Bone marrow smear · Pappenheim-stained · brightfield, 40× oil-immersion objective
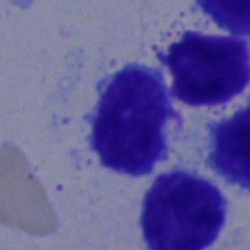 Specimen: bone marrow smear.
Cell: lymphocyte.
Lineage: lymphoid.